Bone marrow smear
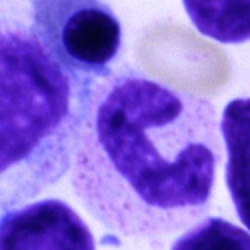
A band neutrophil.